Bone marrow smear.
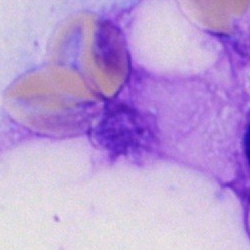Q: What is shown here?
A: Artefact.